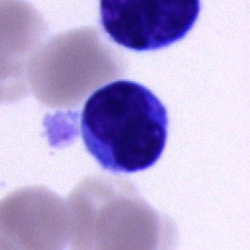

Showing a lymphocyte.